Bone marrow aspirate smear — 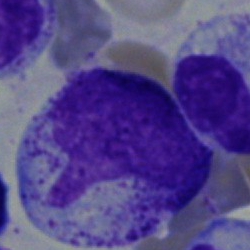
Specimen: bone marrow smear.
Cell: myelocyte.
Lineage: myeloid.